Bone marrow aspirate smear: 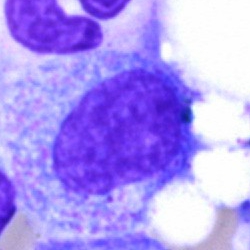

The cell shown is a progranulocyte.